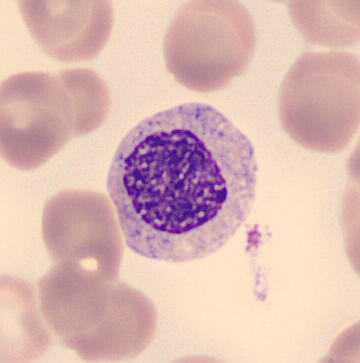 Classification = myelocyte.

Acquisition: Peripheral blood smear.